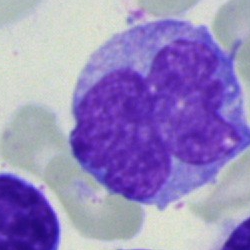The cell is monocyte.